Bone marrow smear — 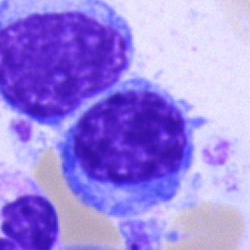Lymphocyte.